Bone marrow smear
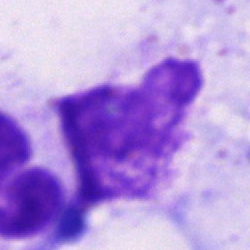
Showing an artefact.